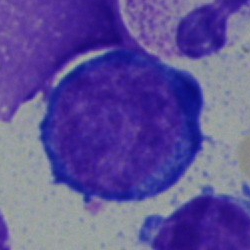
Q: What is the morphological classification of this cell?
A: Proerythroblast.